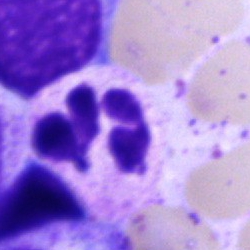Impression → segmented neutrophil.